Bone marrow smear. 40× objective, oil immersion: 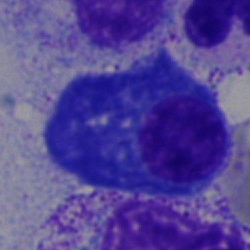Showing a plasmacyte.